Bone marrow aspirate smear: 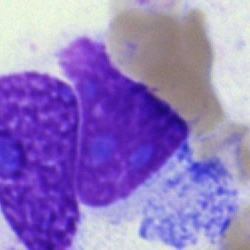

Cell at the center identified as an artefact.